Bone marrow smear.
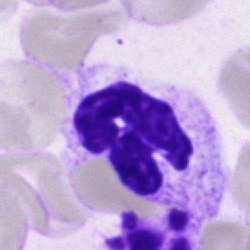 Showing a polymorphonuclear neutrophil.